Single-cell crop. Bone marrow smear. 250 by 250 pixels:
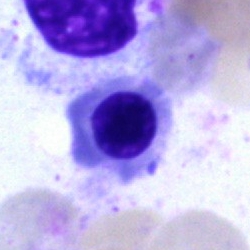

Q: What type of cell is this?
A: Normoblast.